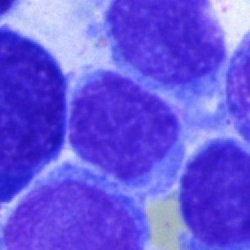 Bone marrow smear showing a lymphocyte.